Bone marrow aspirate smear.
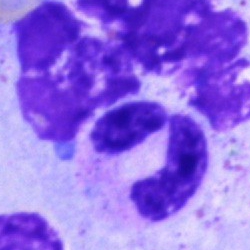
Classification: artefact.